Bone marrow smear; MGG-stained:
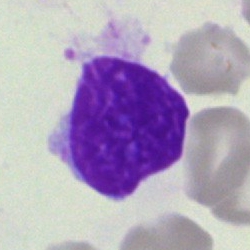 Q: What is shown here?
A: An artifact.